Peripheral blood film: 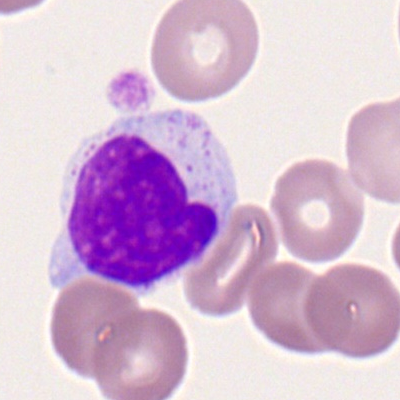

Typical lymphocyte.